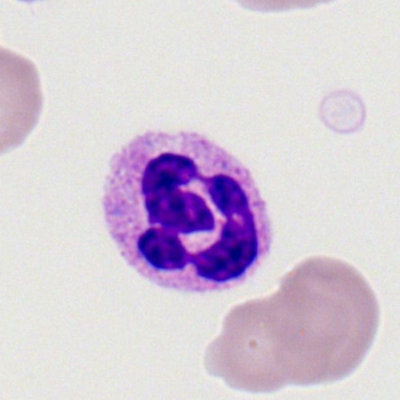
A neutrophil (segmented).